Bone marrow smear
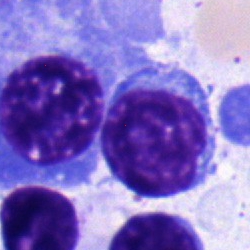
Q: Identify the cell.
A: A lymphocyte.